Bone marrow smear; field centered on one cell — 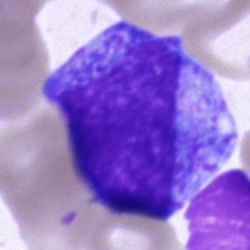
The morphological class is promyelocyte.